Bone marrow smear · May-Grünwald-Giemsa/Pappenheim stain:
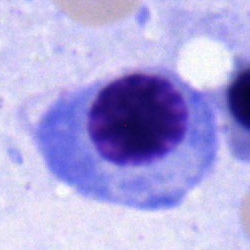 This is an erythroblast.